Bone marrow smear · single-cell crop.
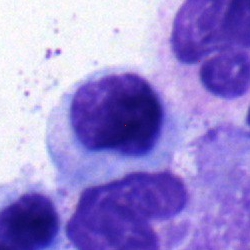 Q: What type of cell is this?
A: This is a myelocyte.